Bone marrow aspirate smear — 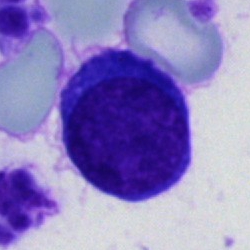{"cell_type": "unidentifiable cell"}